Bone marrow aspirate smear — 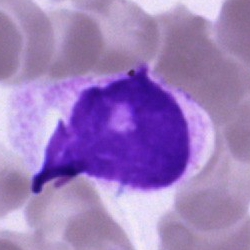

Artefact.